Brightfield microscopy, 40× oil immersion. Bone marrow aspirate smear:
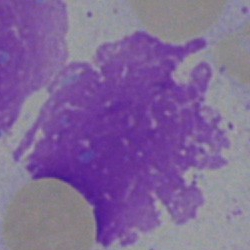
Artefact.